MGG-stained. Bone marrow aspirate smear. 40× objective, oil immersion.
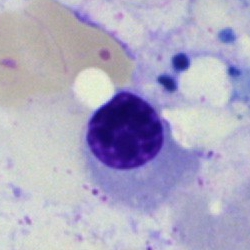

The cell shown is a normoblast.